Bone marrow smear:
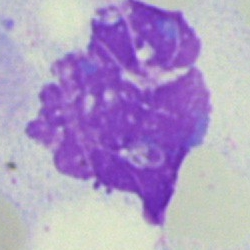
Cell = artifact.